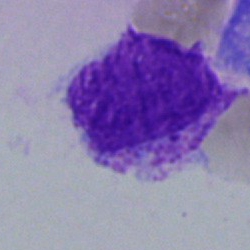 Q: What is shown here?
A: An artefact.